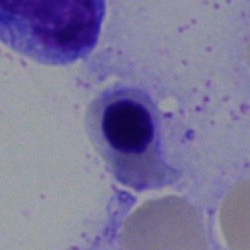Morphology → normoblast.